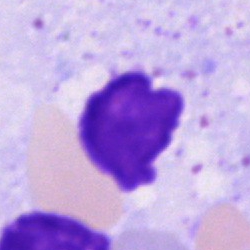Q: What is shown here?
A: It is an artifact.